Peripheral blood smear.
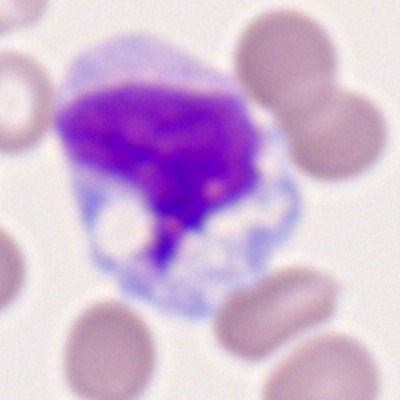
This is a monocyte.